Bone marrow smear
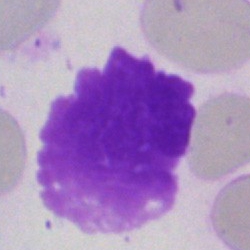Cell — artifact.